Bone marrow smear.
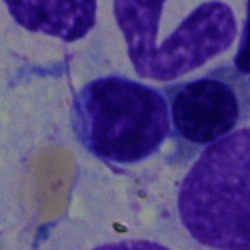
Impression → lymphocyte.